Bone marrow smear — 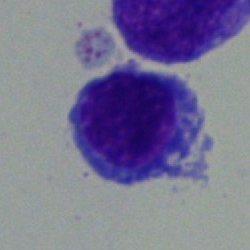
Q: What is shown here?
A: Normoblast.